Bone marrow aspirate smear.
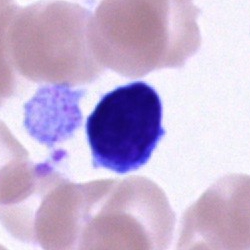 Specimen: bone marrow smear.
Cell: lymphocyte.